400×400; cell of interest centered in the field; peripheral blood smear
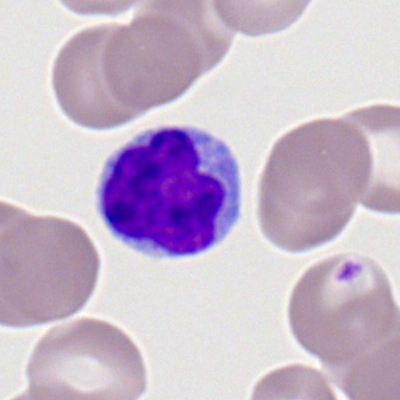Morphological class: lymphocyte.